Bone marrow aspirate smear. May-Grünwald-Giemsa stain:
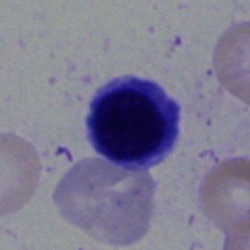

A lymphocyte.